Field centered on one cell · peripheral blood film · 360×363 px:
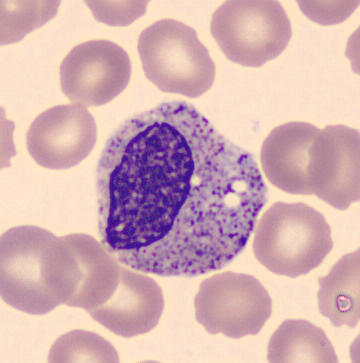 {"cell_type": "myelocyte", "lineage": "myeloid"}